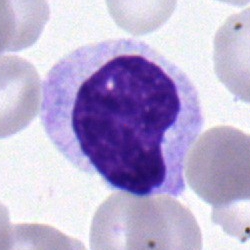 Bone marrow smear showing a metamyelocyte.